Bone marrow smear
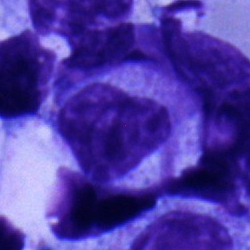 Morphology → myelocyte.